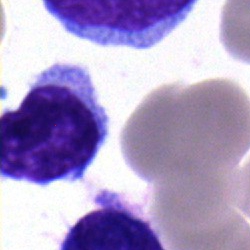 Bone marrow aspirate smear, cell at the center — lymphocyte.